Bone marrow smear — 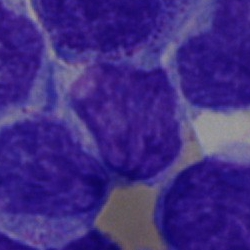Specimen: bone marrow aspirate smear.
Morphological class: blast.